Brightfield, 40× oil-immersion objective. Bone marrow aspirate smear. May-Grünwald-Giemsa/Pappenheim stain
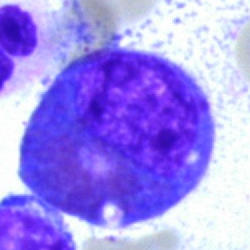

{"cell_type": "artefact"}